Bone marrow aspirate smear — 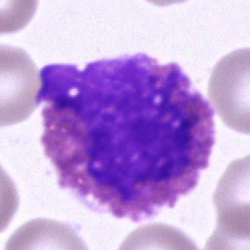

{"cell_type": "eosinophilic granulocyte", "lineage": "myeloid"}